Bone marrow aspirate smear
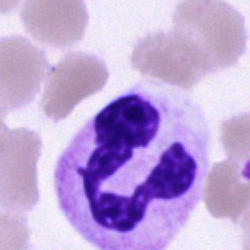

Cell = polymorphonuclear neutrophil.